Pappenheim-stained; bone marrow smear: 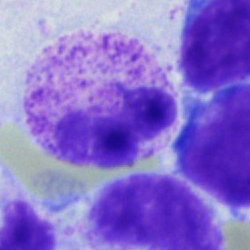
Cell type = segmented neutrophil.